Bone marrow smear.
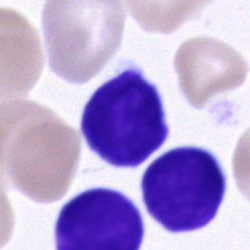
{"cell_type": "lymphocyte", "lineage": "lymphoid"}